Peripheral blood film
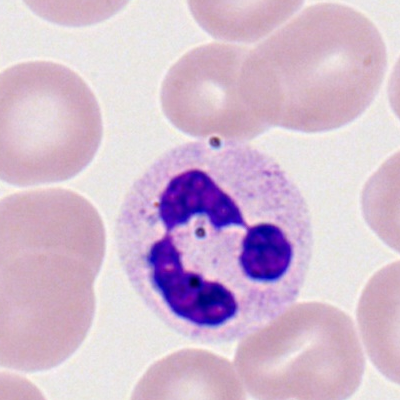Morphological class = polymorphonuclear neutrophil.